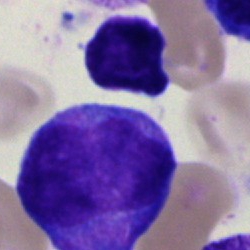
Specimen: bone marrow aspirate smear.
Cell type: blast cell.